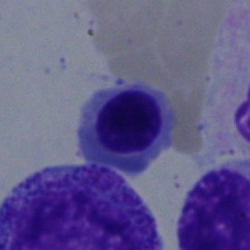Q: Which cell type is shown here?
A: This is a normoblast.